Bone marrow aspirate smear — 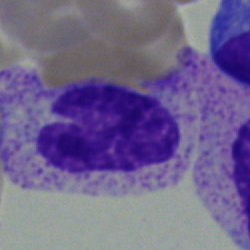
Cell type — neutrophil (band).